Bone marrow aspirate smear; field centered on one cell: 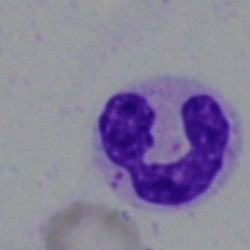Morphological class: polymorphonuclear neutrophil.